Bone marrow smear:
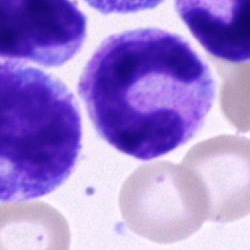Cell type = segmented neutrophil.